Bone marrow aspirate smear; cell of interest centered in the field; 40× objective, oil immersion
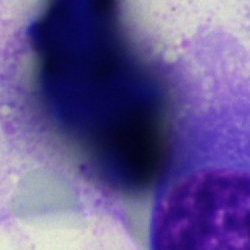Showing an artefact.